40× objective, oil immersion; bone marrow smear:
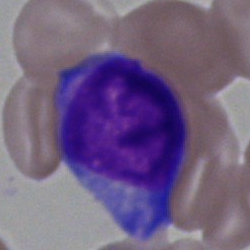Cell at the center identified as a blast.